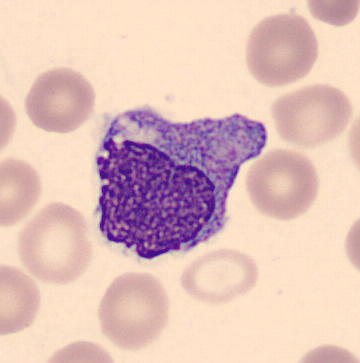Morphological class — monocyte. Peripheral blood film; MGG-stained.